Bone marrow aspirate smear; 250×250 px:
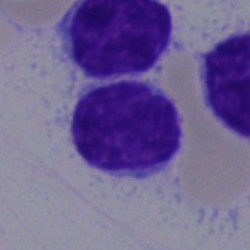 Q: What type of cell is this?
A: This is a lymphocyte.